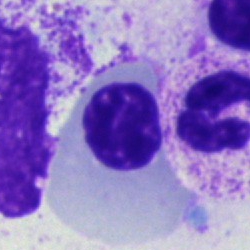 Cell — nucleated red cell.